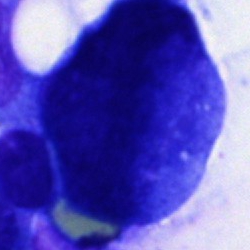

An artefact.